Bone marrow smear — 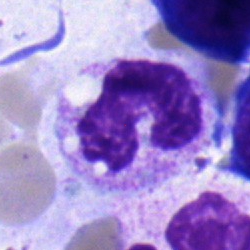 A band neutrophil.